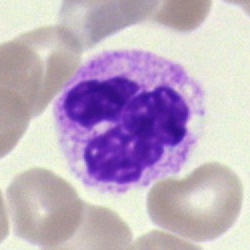 Cell = neutrophil (segmented).